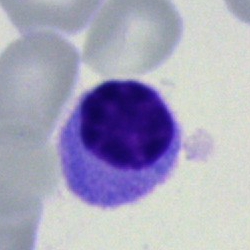
Q: What is the morphological classification of this cell?
A: Lymphocyte.